Cropped around one cell. Pappenheim-stained. Bone marrow aspirate smear — 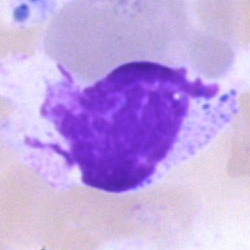
Artifact.